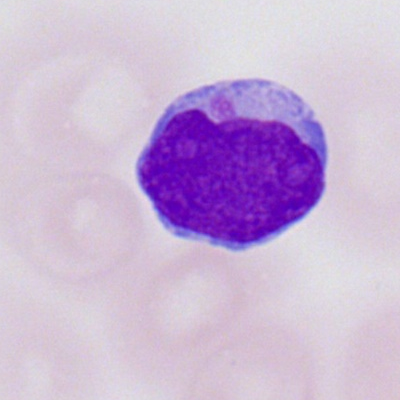Impression — typical lymphocyte.